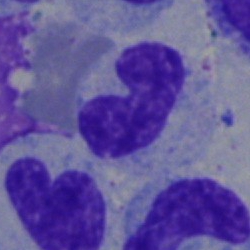 Q: Identify the cell.
A: A neutrophil (band).